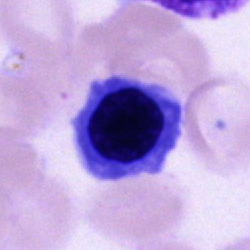Q: What type of cell is this?
A: This is a normoblast.